Bone marrow aspirate smear:
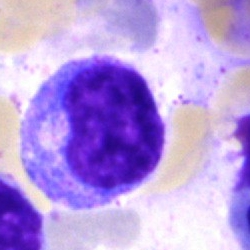

{"cell_type": "promyelocyte", "lineage": "myeloid"}